Bone marrow smear:
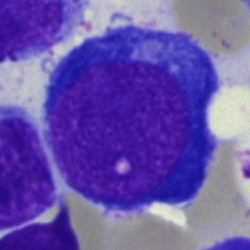 Specimen: bone marrow smear.
Cell type: pronormoblast.
Lineage: erythroid.